MGG-stained · peripheral blood smear — 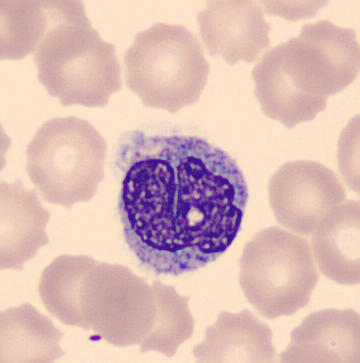 Cell: monocyte.